Bone marrow aspirate smear.
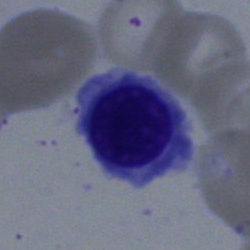

Normoblast.